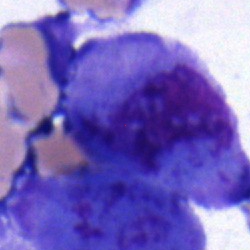

This is a blast.